Bone marrow smear — 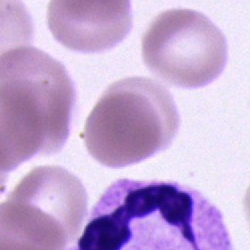Neutrophil (segmented).